Pappenheim-stained; bone marrow smear
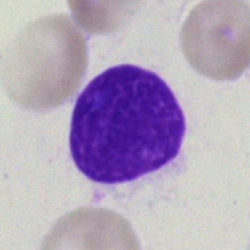

Classification = artefact.